May-Grünwald-Giemsa/Pappenheim stain; bone marrow smear; cell of interest centered in the field — 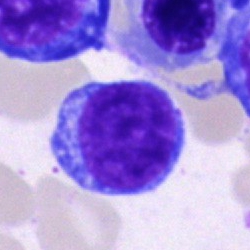Specimen: bone marrow smear.
Cell type: lymphocyte.